Bone marrow smear · brightfield microscopy, 40× oil immersion:
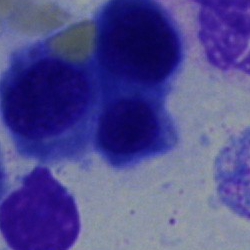 Classification — nucleated red blood cell.